Cell of interest centered in the field · brightfield microscopy, 40× oil immersion · bone marrow smear.
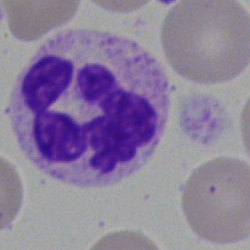 Polymorphonuclear neutrophil.